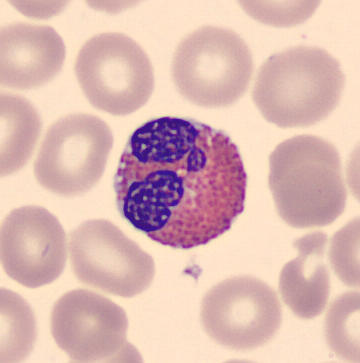
Peripheral blood film, cell at the center — eosinophilic granulocyte.